Bone marrow aspirate smear: 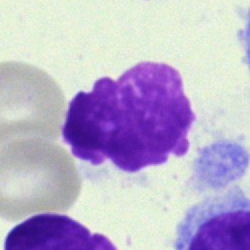An artefact.